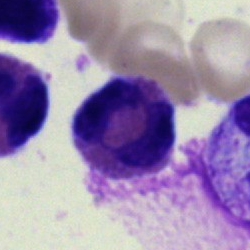Q: Identify the cell.
A: This is an eosinophilic granulocyte.